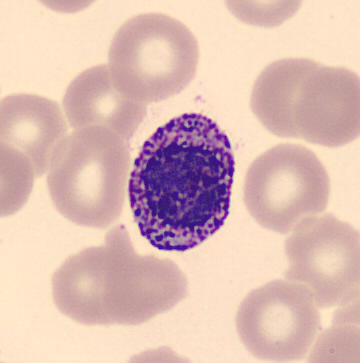 This is a basophil. Automated cell imaging (CellaVision DM96). Peripheral blood smear.